Bone marrow smear
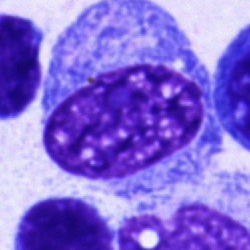Morphology — blast cell.